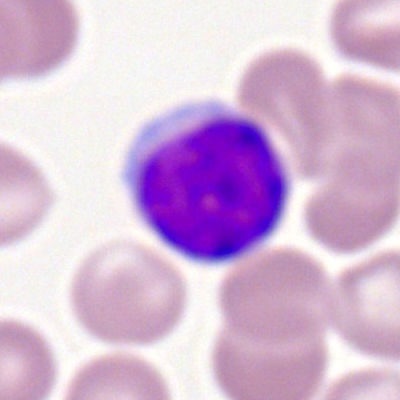

Cell type: typical lymphocyte.